Bone marrow aspirate smear:
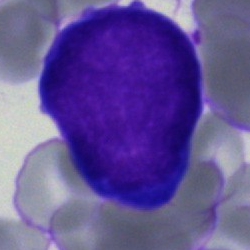The cell shown is a proerythroblast.